Bone marrow aspirate smear — 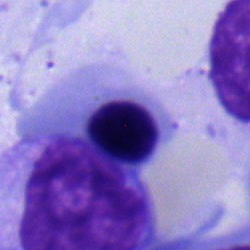The classification is erythroblast.